Bone marrow aspirate smear: 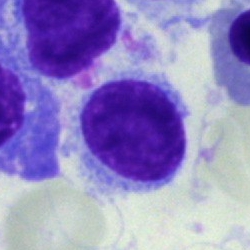The classification is hairy cell.